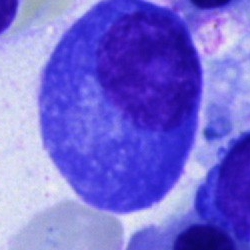 Cell = plasma cell.